Peripheral blood smear:
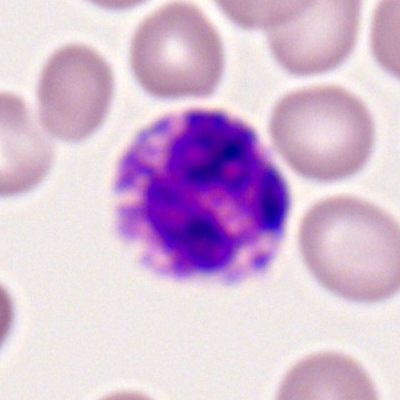

Cell = basophilic granulocyte.